Bone marrow aspirate smear: 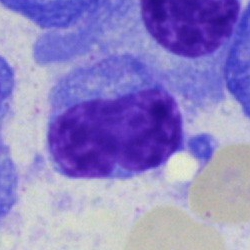 Lymphocyte.